Bone marrow smear — 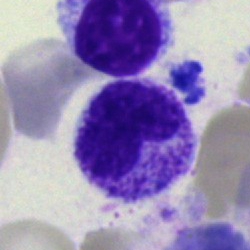
Impression → band neutrophil.